Bone marrow smear — 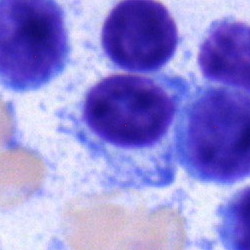Lymphocyte.